Bone marrow smear · 250 by 250 pixels · cropped around one cell:
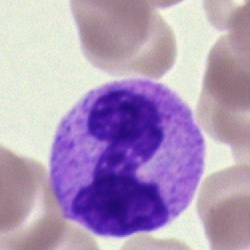Morphology consistent with a polymorphonuclear neutrophil.